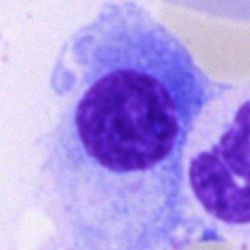Cell: plasmacyte.